Bone marrow aspirate smear: 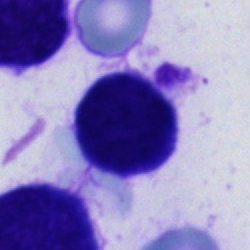Morphology consistent with an unidentifiable cell.